Cell of interest centered in the field · brightfield microscopy, 40× oil immersion · bone marrow aspirate smear
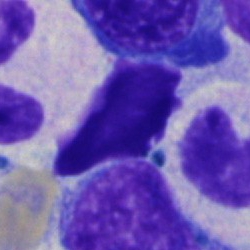

Q: What is shown here?
A: It is an artefact.